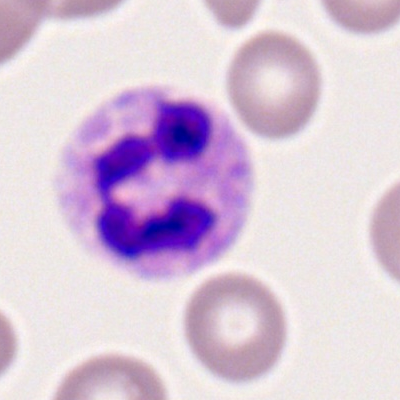
Classification: neutrophil (segmented).